250×250. Bone marrow aspirate smear. 40× oil immersion: 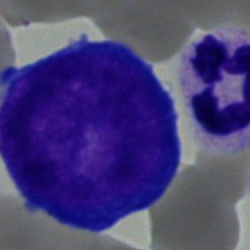Proerythroblast.